Bone marrow smear. Brightfield, 40× oil-immersion objective:
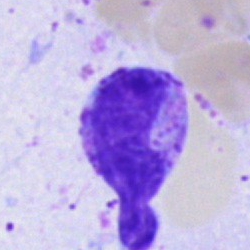The cell type is unidentifiable cell.